Bone marrow aspirate smear · Pappenheim-stained · brightfield microscopy, 40× oil immersion.
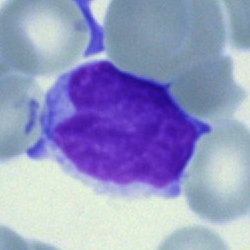Classification = lymphocyte.